Bone marrow smear:
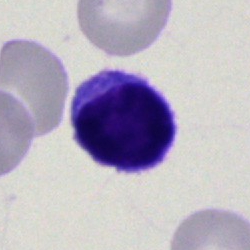This is a lymphocyte.